Bone marrow smear; brightfield, 40× oil-immersion objective; 250×250.
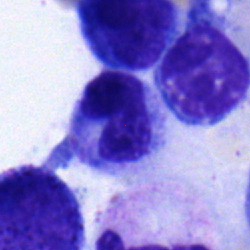 The cell shown is a band-form neutrophil.